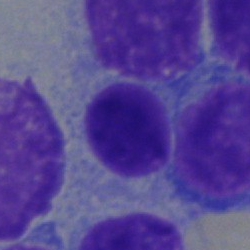 A lymphocyte on a bone marrow smear.